40× oil immersion. Image size 250×250. Bone marrow aspirate smear: 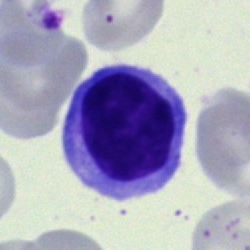Cell at the center identified as a lymphocyte.